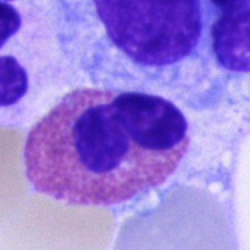
Specimen: bone marrow smear.
Cell: eosinophil.
Lineage: myeloid.